Bone marrow smear. 40× oil immersion
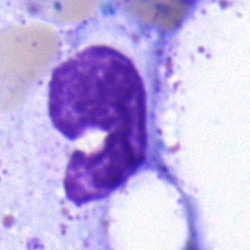 Q: What is shown here?
A: Band neutrophil.